360 by 363 pixels; peripheral blood film; automated cell imaging (CellaVision DM96):
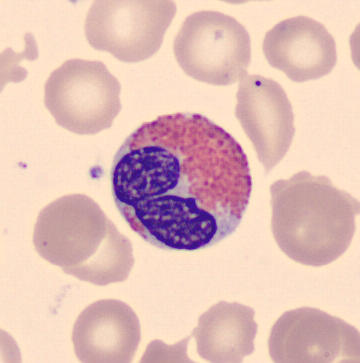

Impression — eosinophil.